Bone marrow aspirate smear.
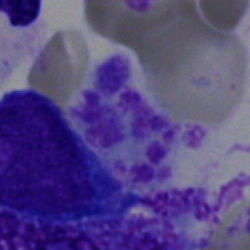
{"cell_type": "artifact"}